Bone marrow smear: 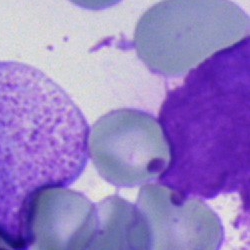 Impression → artifact.